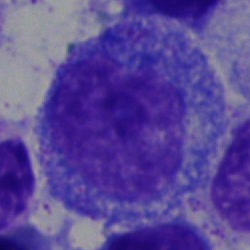
Morphology — progranulocyte.